Single-cell crop · bone marrow aspirate smear · brightfield microscopy, 40× oil immersion — 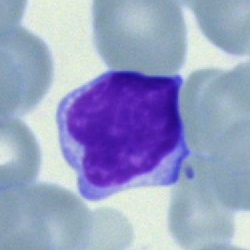Morphology consistent with a lymphocyte.